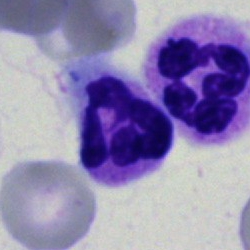Impression — polymorphonuclear neutrophil.